Bone marrow aspirate smear · field centered on one cell.
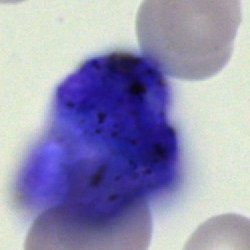Cell at the center identified as an artefact.